Bone marrow smear · single-cell crop · brightfield, 40× oil-immersion objective — 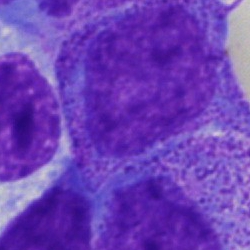Showing a promyelocyte.